Bone marrow aspirate smear — 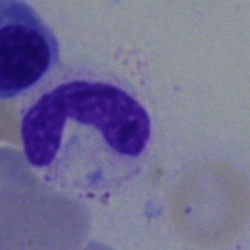 Q: What type of cell is this?
A: It is a neutrophil (band).